Bone marrow smear. Cropped around one cell — 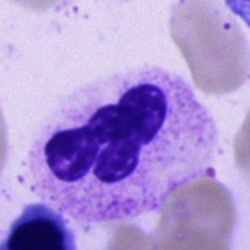
Specimen: bone marrow smear.
Cell type: neutrophil (segmented).
Lineage: myeloid.